Bone marrow aspirate smear.
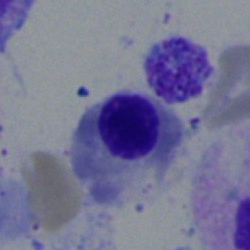Morphology — nucleated red blood cell.